Bone marrow aspirate smear. 40× oil immersion. MGG-stained: 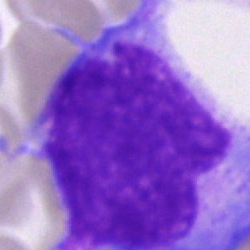 The cell shown is an artifact.